Bone marrow aspirate smear:
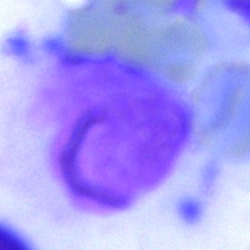Q: What is shown here?
A: This is an artefact.